Bone marrow smear
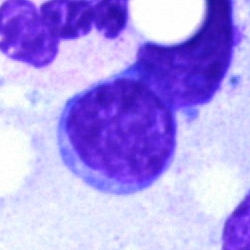 The cell shown is a lymphocyte.